Bone marrow aspirate smear:
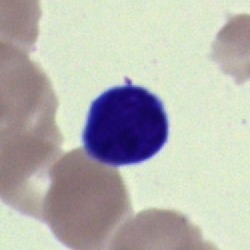Cell at the center identified as a lymphocyte.